Bone marrow smear; brightfield microscopy, 40× oil immersion; 250×250:
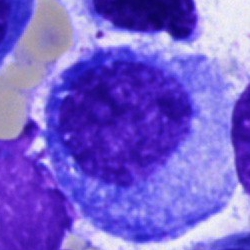A progranulocyte.